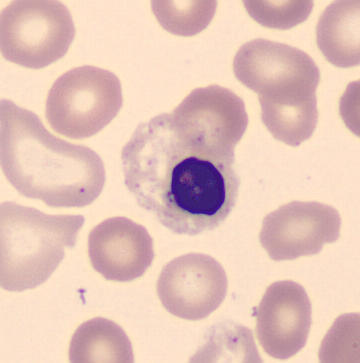
Peripheral blood film.

Q: Identify the cell.
A: An erythroblast.